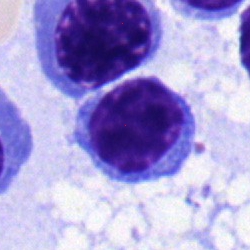Cell at the center identified as a lymphocyte.